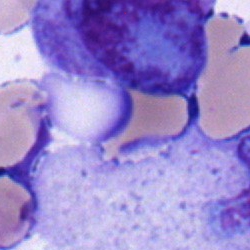Q: Identify the cell.
A: Blast.